Bone marrow aspirate smear:
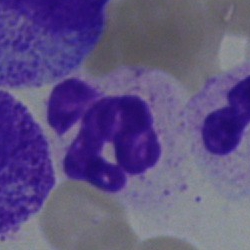

Impression → neutrophil (segmented).